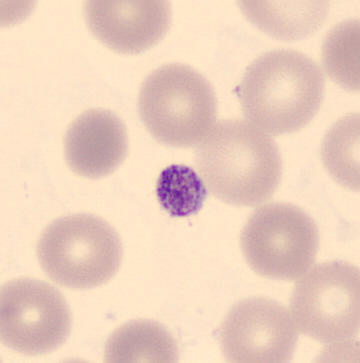A platelet (thrombocyte). Acquisition: Peripheral blood smear.